Bone marrow aspirate smear:
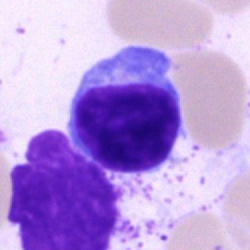Cell — lymphocyte.